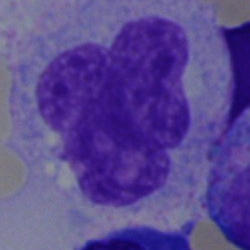
The morphological class is artefact.